Bone marrow smear.
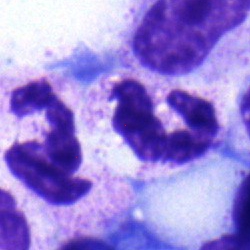
Classification — neutrophil (segmented).